Bone marrow smear. Single-cell crop
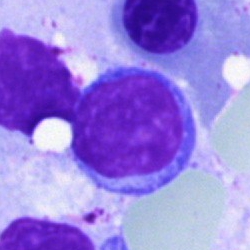
{"cell_type": "lymphocyte", "lineage": "lymphoid"}